May-Grünwald-Giemsa/Pappenheim stain · bone marrow smear.
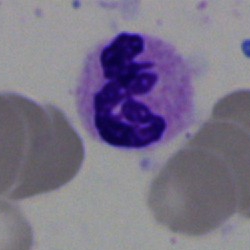
Specimen: bone marrow aspirate smear.
Cell type: segmented neutrophil.
Lineage: myeloid.